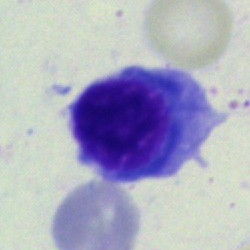

Q: What cell is this?
A: It is a normoblast.